Bone marrow aspirate smear.
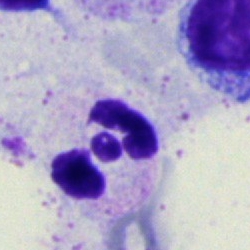Segmented neutrophil.